Pappenheim-stained; bone marrow smear
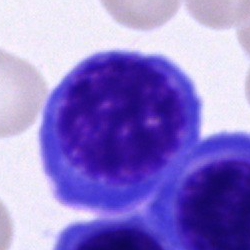 Specimen: bone marrow smear.
Classification: nucleated red blood cell.